Bone marrow aspirate smear
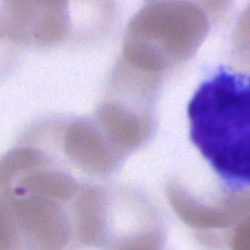
Q: What is shown here?
A: Unidentifiable cell.